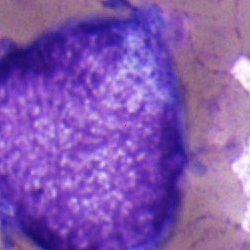 {"cell_type": "progranulocyte", "lineage": "myeloid"}